Bone marrow aspirate smear — 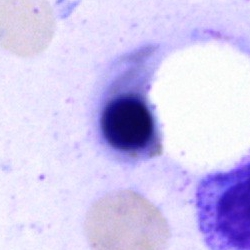

Specimen: bone marrow aspirate smear.
Morphological class: normoblast.
Lineage: erythroid.